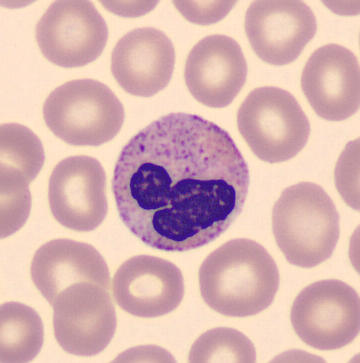
Peripheral blood smear. Single-cell crop.

Cell type = band neutrophil.